Peripheral blood smear: 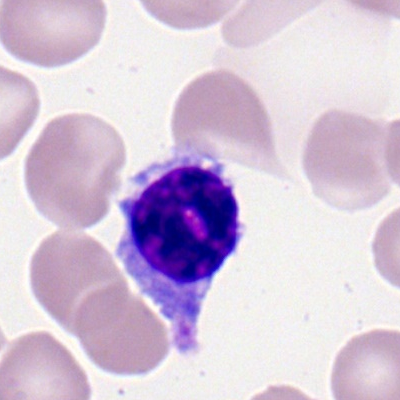Cell type: lymphocyte.